Brightfield microscopy, 40× oil immersion · bone marrow aspirate smear: 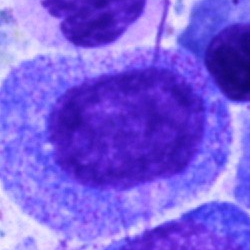 Impression — promyelocyte.